250 by 250 pixels; bone marrow aspirate smear.
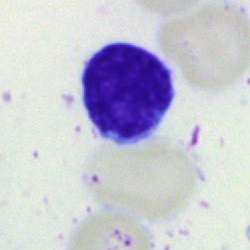

Q: What type of cell is this?
A: It is a lymphocyte.